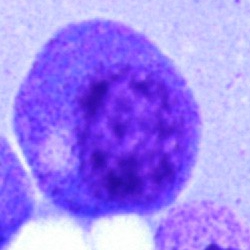

The cell shown is a progranulocyte.